Cell of interest centered in the field. Peripheral blood smear: 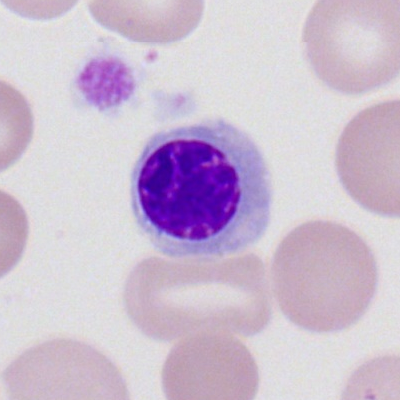The morphological class is nucleated red blood cell.